Peripheral blood smear · 360×363
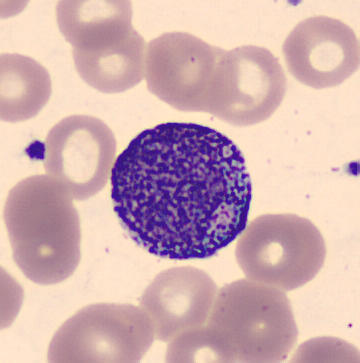Showing a progranulocyte.